Brightfield, 40× oil-immersion objective; bone marrow aspirate smear
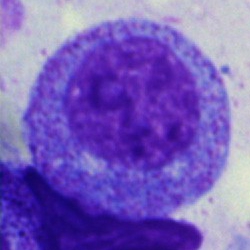

Morphology consistent with a progranulocyte.